Bone marrow aspirate smear — 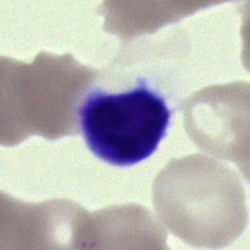

Morphological class = unidentifiable cell.